Bone marrow aspirate smear.
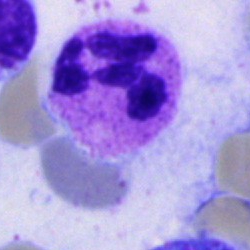Specimen: bone marrow smear.
Classification: segmented neutrophil.
Lineage: myeloid.